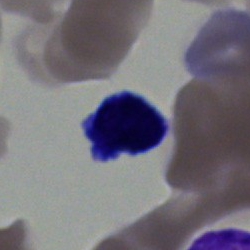
Morphology — lymphocyte.